Bone marrow aspirate smear
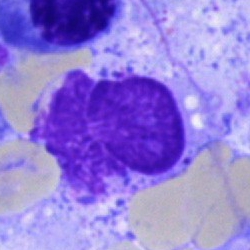

Classification: artifact.